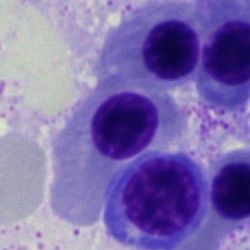 Morphology consistent with a normoblast.